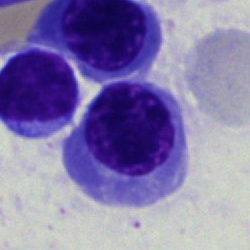 Morphological class = erythroblast.